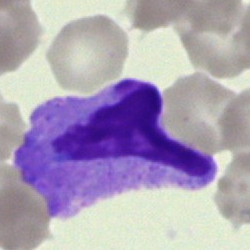Morphology → artifact.